250 by 250 pixels; bone marrow smear — 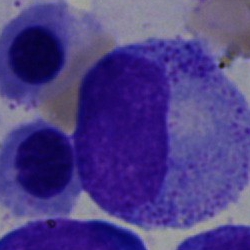 {"cell_type": "promyelocyte", "lineage": "myeloid"}